Bone marrow aspirate smear — 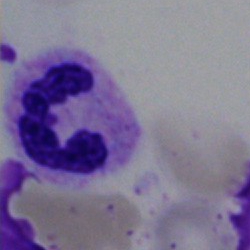The cell shown is a polymorphonuclear neutrophil.